Bone marrow aspirate smear · image size 250×250.
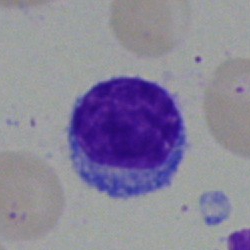{"cell_type": "lymphocyte"}